Bone marrow aspirate smear
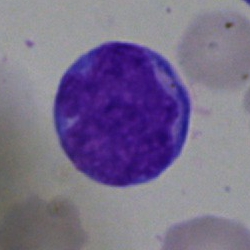 Q: What is the morphological classification of this cell?
A: A blast cell.